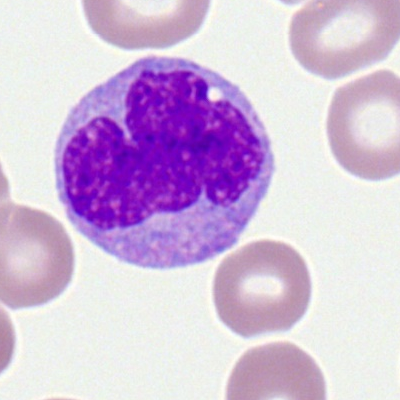

Classification: monocyte.